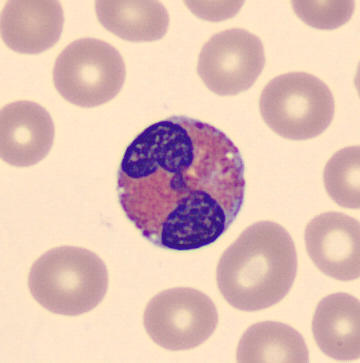
Showing an eosinophilic granulocyte. Peripheral blood smear; 360 by 363 pixels.